Bone marrow smear:
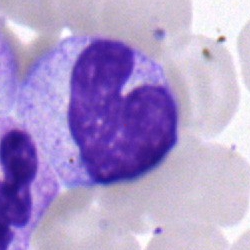Morphology — band neutrophil.